Bone marrow smear: 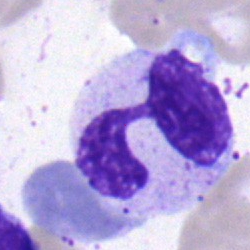 Specimen: bone marrow aspirate smear.
Classification: segmented neutrophil.